Bone marrow smear — 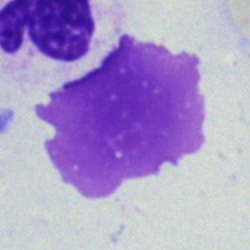 Cell at the center identified as an artifact.